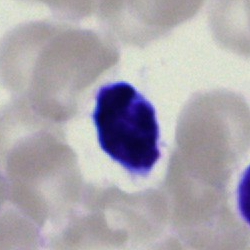 Q: What is the morphological classification of this cell?
A: This is a lymphocyte.